Bone marrow aspirate smear: 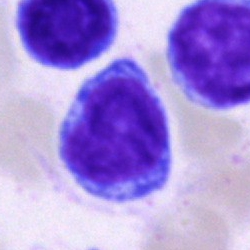

This is a lymphocyte.